Bone marrow smear.
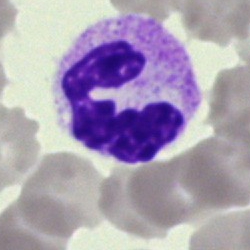This is a polymorphonuclear neutrophil.